Bone marrow smear. Pappenheim-stained:
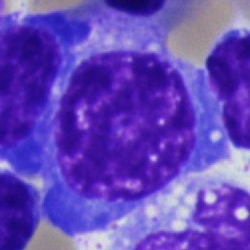Showing a plasma cell.